Bone marrow aspirate smear:
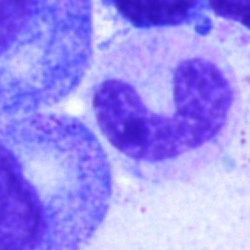
Specimen: bone marrow smear.
Classification: stab cell.
Lineage: myeloid.